Brightfield microscopy, 40× oil immersion. Bone marrow smear. Cell of interest centered in the field:
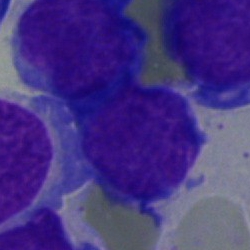 Blast.